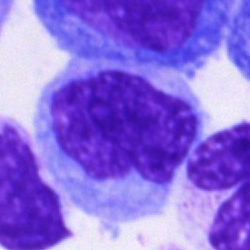Cell = monocyte.